Bone marrow aspirate smear.
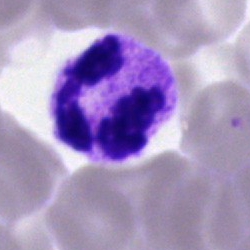
Showing a polymorphonuclear neutrophil.